Bone marrow aspirate smear · brightfield, 40× oil-immersion objective · single-cell crop — 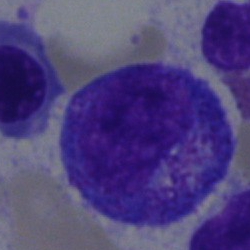 Cell — promyelocyte.